Peripheral blood smear:
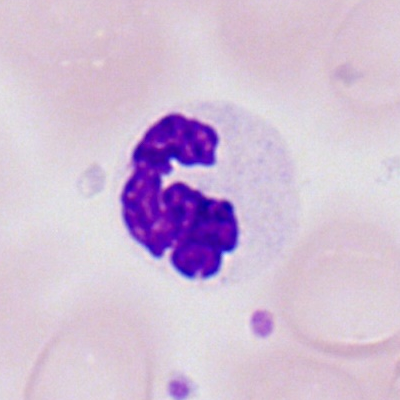

Q: What type of cell is this?
A: It is a segmented neutrophil.